Bone marrow aspirate smear
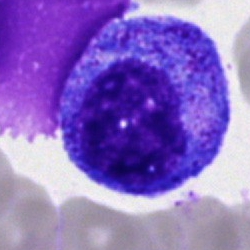

Progranulocyte.